Bone marrow smear · 250×250.
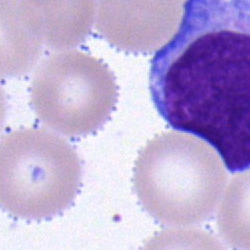 Blast cell.